Bone marrow smear; Pappenheim-stained
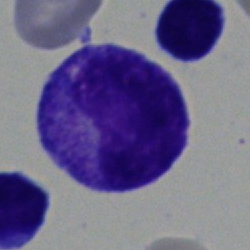
Q: Identify the cell.
A: Promyelocyte.